Bone marrow aspirate smear: 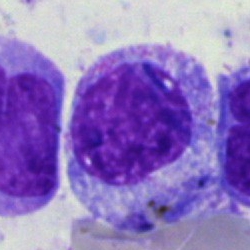

Classification = myelocyte.